Bone marrow smear: 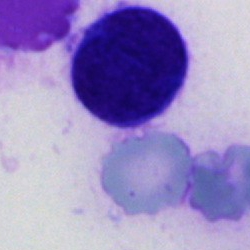
Cell type: unidentifiable cell.